Bone marrow aspirate smear
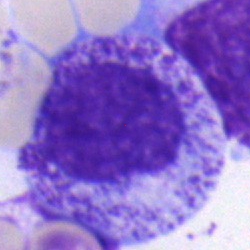

Specimen: bone marrow aspirate smear.
Classification: myelocyte.